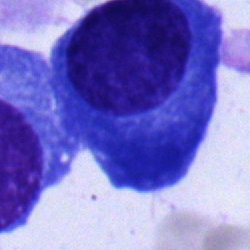Classification — plasmacyte.